Bone marrow aspirate smear · cropped around one cell.
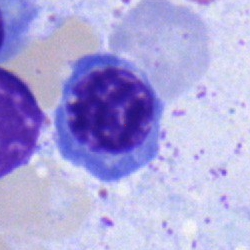

Impression → nucleated red cell.